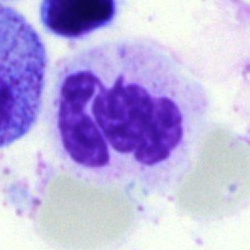
A polymorphonuclear neutrophil.